Cell of interest centered in the field. Bone marrow aspirate smear
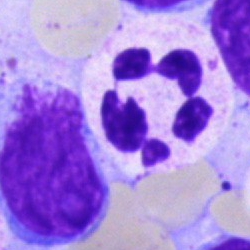 Q: Which cell type is shown here?
A: This is a polymorphonuclear neutrophil.